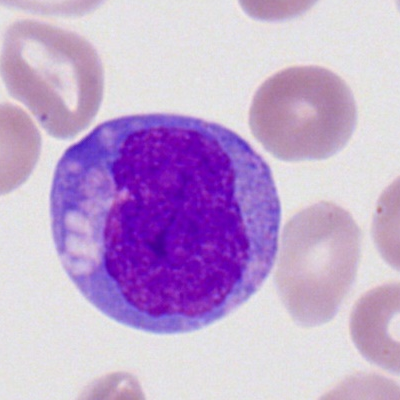 The classification is myeloid blast.